Bone marrow smear:
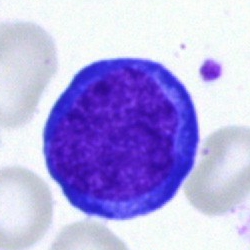
The cell is nucleated red cell.